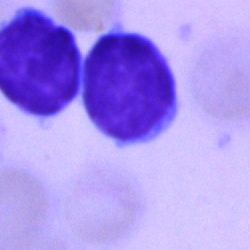
Morphological class: lymphocyte.